Bone marrow aspirate smear:
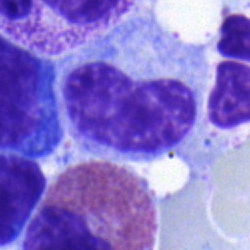
Showing a metamyelocyte.